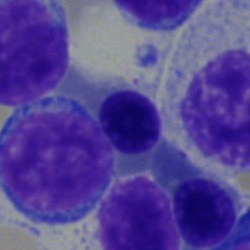
Q: What is shown here?
A: This is a normoblast.